MGG-stained · bone marrow aspirate smear — 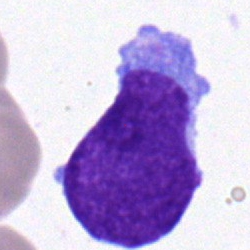
Showing a blast.